Bone marrow smear. Cropped around one cell
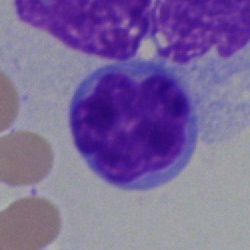
Classification — lymphocyte.